Bone marrow aspirate smear · image size 250×250: 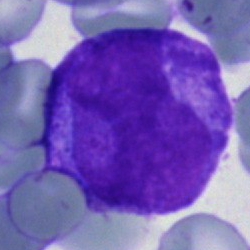
Morphology → blast.